Bone marrow smear:
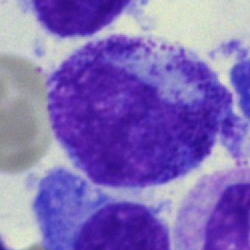
The morphological class is promyelocyte.